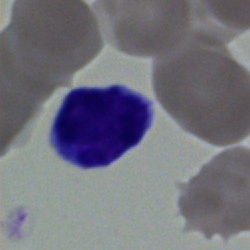 Showing a lymphocyte.